Bone marrow smear
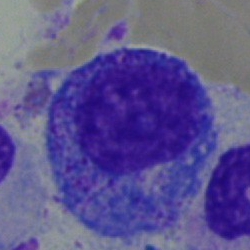
Cell — promyelocyte.